Field centered on one cell · 360 by 363 pixels · peripheral blood smear: 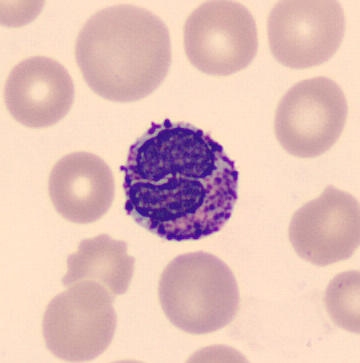
Specimen: peripheral blood smear.
Morphological class: basophil.
Lineage: myeloid.